Bone marrow smear: 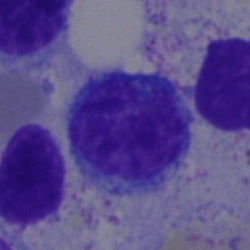
Classification — lymphocyte.